Bone marrow aspirate smear
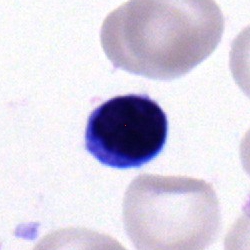 The classification is lymphocyte.